Bone marrow smear: 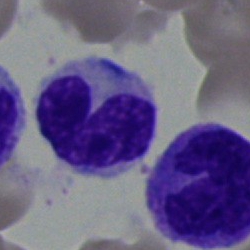

Impression → band-form neutrophil.